Bone marrow smear — 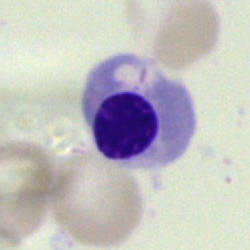 The cell is nucleated red blood cell.